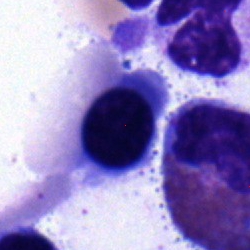 Classification — erythroblast.